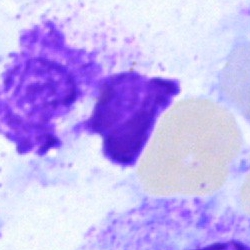

Classification — artifact.